May-Grünwald-Giemsa/Pappenheim stain. Bone marrow smear
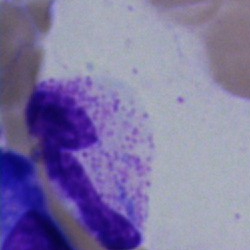
Classification = polymorphonuclear neutrophil.